Bone marrow aspirate smear. 250×250 px. Brightfield microscopy, 40× oil immersion — 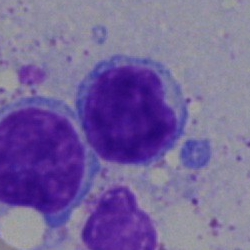 Specimen: bone marrow smear.
Cell type: lymphocyte.
Lineage: lymphoid.